Bone marrow aspirate smear:
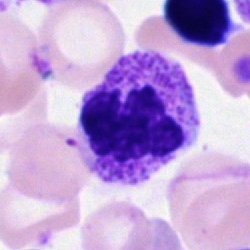 Morphology → segmented neutrophil.